Bone marrow aspirate smear: 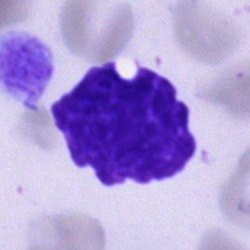

Q: What is shown here?
A: This is an artefact.